Brightfield microscopy, 40× oil immersion. Bone marrow aspirate smear: 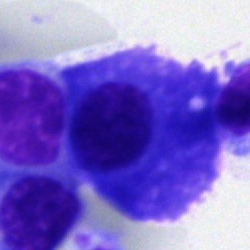This is a plasmacyte.